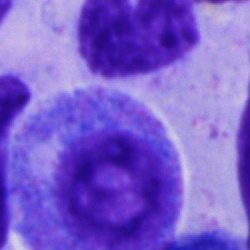
Morphological class — progranulocyte.